Field centered on one cell · May-Grünwald-Giemsa-stained · peripheral blood smear — 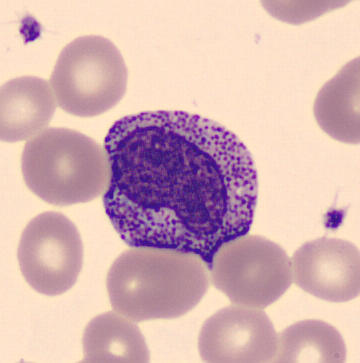
Cell type = myelocyte.